Bone marrow smear — 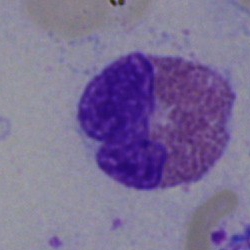 Morphology → eosinophil.